Pappenheim-stained · bone marrow smear — 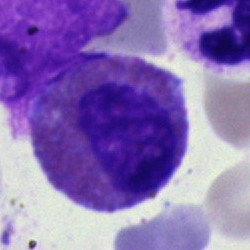 Specimen: bone marrow aspirate smear.
Morphological class: eosinophilic granulocyte.
Lineage: myeloid.